Brightfield microscopy, 40× oil immersion · single-cell crop · bone marrow aspirate smear
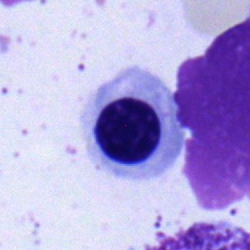

The morphological class is normoblast.